Bone marrow aspirate smear. Pappenheim-stained
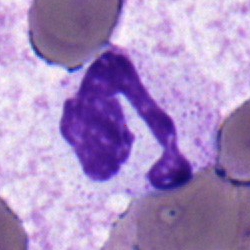

Q: What cell is this?
A: It is a polymorphonuclear neutrophil.